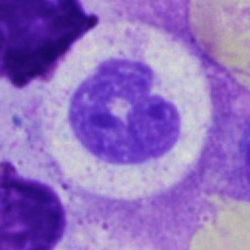Cell: neutrophil (segmented).